Bone marrow aspirate smear — 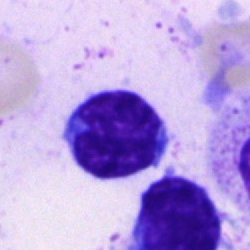
Lymphocyte.